Bone marrow smear · single-cell crop: 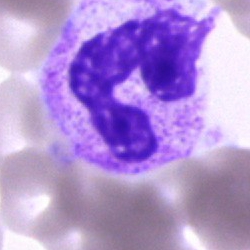
Q: Identify the cell.
A: A neutrophil (band).